Bone marrow aspirate smear — 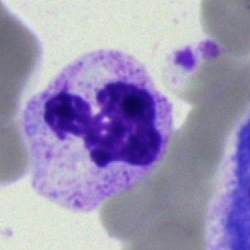

Morphology consistent with a neutrophil (segmented).